Bone marrow smear: 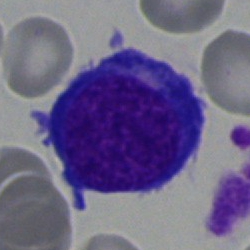
Cell type: normoblast.